Bone marrow aspirate smear; cropped around one cell; 250 by 250 pixels:
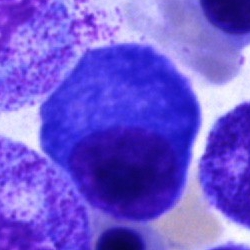

Specimen: bone marrow smear.
Cell: plasma cell.
Lineage: lymphoid.